MGG-stained; bone marrow smear:
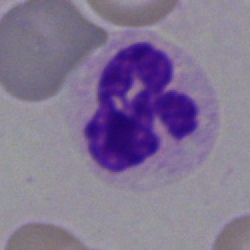Classification — polymorphonuclear neutrophil.